Bone marrow smear
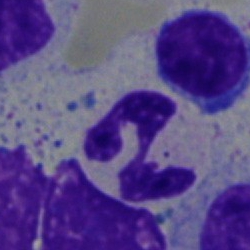Classification: neutrophil (segmented).